Bone marrow smear: 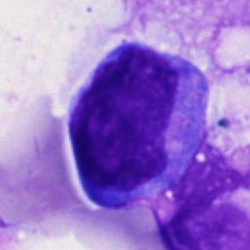The classification is blast.